Peripheral blood smear.
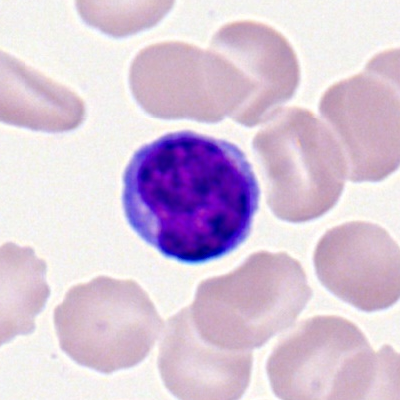 The morphological class is typical lymphocyte.